Bone marrow smear — 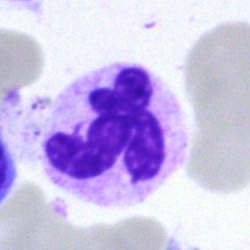Specimen: bone marrow aspirate smear.
Morphological class: polymorphonuclear neutrophil.
Lineage: myeloid.